Bone marrow aspirate smear. Cell of interest centered in the field.
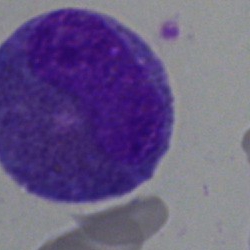
Specimen: bone marrow aspirate smear.
Cell: eosinophilic granulocyte.
Lineage: myeloid.